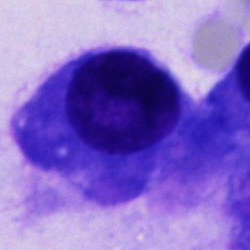
Q: Identify the cell.
A: Other cell.